Bone marrow smear.
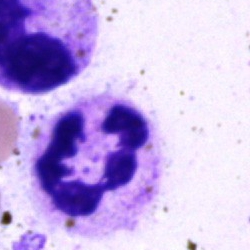Q: What type of cell is this?
A: This is a polymorphonuclear neutrophil.